Bone marrow aspirate smear:
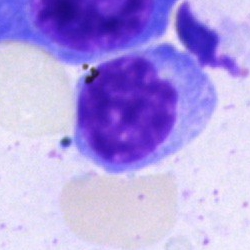
Cell type = lymphocyte.